Bone marrow smear — 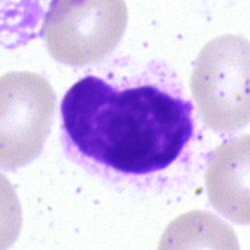 The morphological class is artefact.